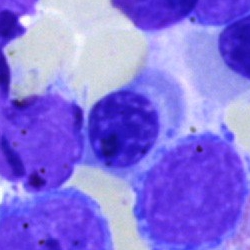Q: Identify the cell.
A: It is a nucleated red blood cell.